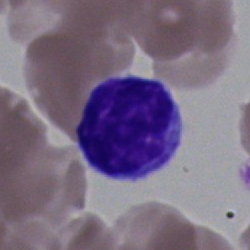

Specimen: bone marrow aspirate smear.
Morphological class: lymphocyte.
Lineage: lymphoid.